May-Grünwald-Giemsa/Pappenheim stain · 40× oil immersion · bone marrow smear:
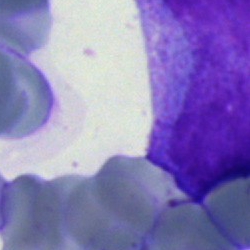
Blast cell.